Bone marrow smear
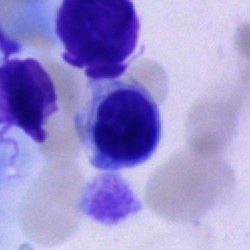
Specimen: bone marrow smear.
Cell: unidentifiable cell.